Bone marrow smear. 250 by 250 pixels. May-Grünwald-Giemsa stain
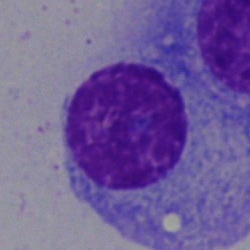
{"cell_type": "unidentifiable cell"}